250×250 px · bone marrow smear — 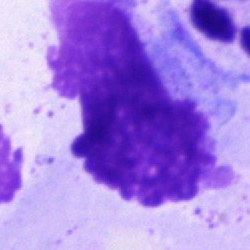

Specimen: bone marrow smear.
Cell: artefact.